Image size 250×250; bone marrow aspirate smear.
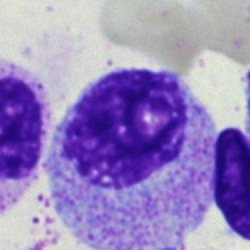 This is a myelocyte.